Bone marrow aspirate smear
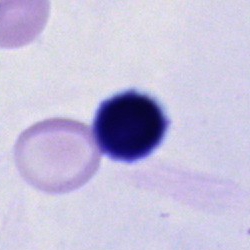
Specimen: bone marrow aspirate smear.
Cell type: unidentifiable cell.